40× objective, oil immersion; bone marrow smear; cropped around one cell
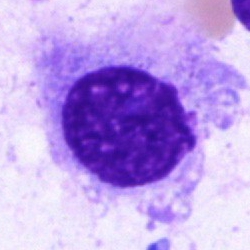 Morphology — plasmacyte.